Bone marrow smear; cell of interest centered in the field; Pappenheim-stained:
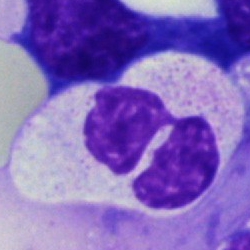Cell: polymorphonuclear neutrophil.